Bone marrow aspirate smear.
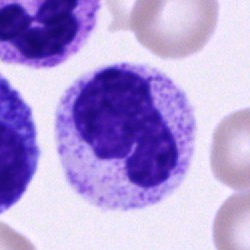
{"cell_type": "segmented neutrophil"}